Bone marrow smear: 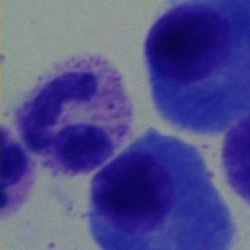
Morphological class: neutrophil (band).